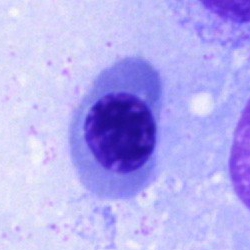

A nucleated red blood cell on a bone marrow smear.